Cell of interest centered in the field. Romanowsky stain. Peripheral blood smear.
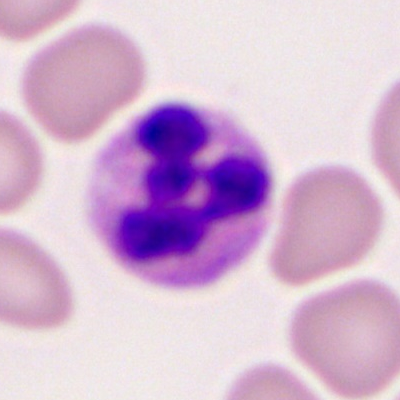

Morphology → polymorphonuclear neutrophil.